Bone marrow smear: 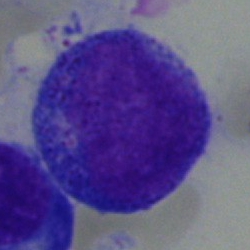

Impression — promyelocyte.